Pappenheim-stained. Bone marrow aspirate smear. 250×250 px.
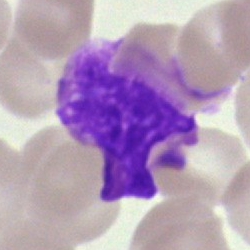

Specimen: bone marrow smear.
Classification: artifact.